Single-cell crop; bone marrow smear; Pappenheim-stained.
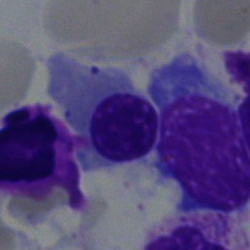 Erythroblast.